Bone marrow smear
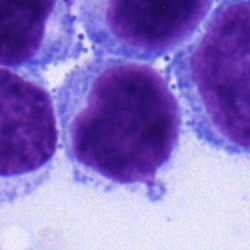The cell shown is a lymphocyte.